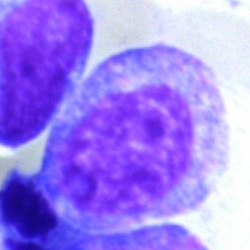 The cell shown is a progranulocyte.